40× objective, oil immersion; bone marrow smear:
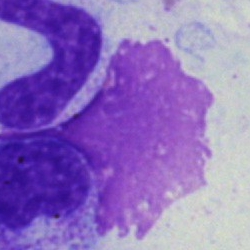Impression — artifact.